Bone marrow smear. May-Grünwald-Giemsa/Pappenheim stain: 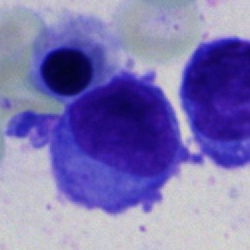

Morphology consistent with a plasma cell.